Bone marrow smear:
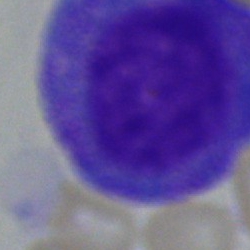The cell shown is a progranulocyte.